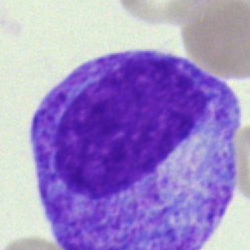Cell type: progranulocyte.